Bone marrow aspirate smear:
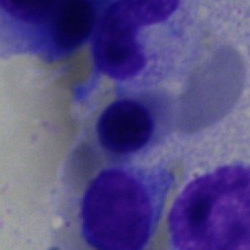 A nucleated red blood cell.